250×250 px. Bone marrow aspirate smear
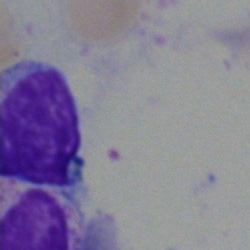Impression → lymphocyte.